MGG-stained; 40× oil immersion; bone marrow aspirate smear: 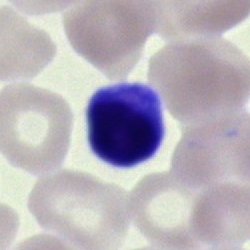
Lymphocyte.